Bone marrow aspirate smear · 250×250 px.
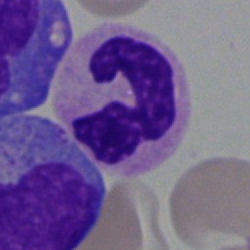
Impression → neutrophil (segmented).